250 by 250 pixels; bone marrow smear — 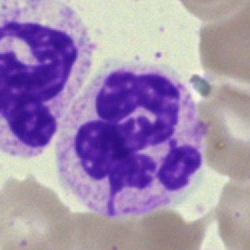

Morphological class = segmented neutrophil.